Cropped around one cell; brightfield microscopy, 40× oil immersion; bone marrow aspirate smear:
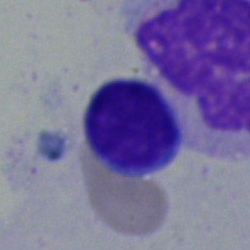 Cell: lymphocyte.